Single-cell crop · peripheral blood smear: 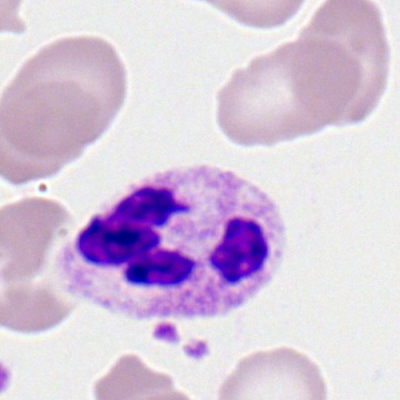

Impression — neutrophil (segmented).